Bone marrow aspirate smear
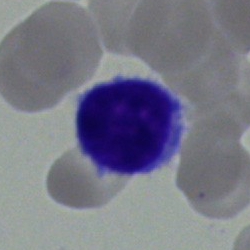Cell at the center identified as a lymphocyte.